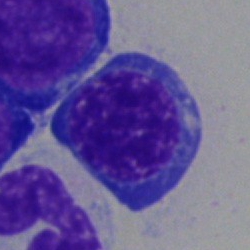

Morphology consistent with a nucleated red blood cell.